Bone marrow aspirate smear. May-Grünwald-Giemsa stain:
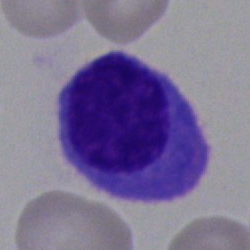

Showing a lymphocyte.